May-Grünwald-Giemsa/Pappenheim stain. Bone marrow aspirate smear:
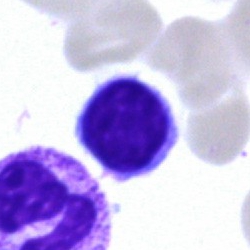Cell: lymphocyte.